Bone marrow smear · brightfield microscopy, 40× oil immersion: 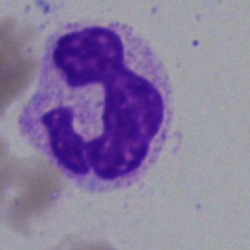

Morphology — segmented neutrophil.